Bone marrow aspirate smear
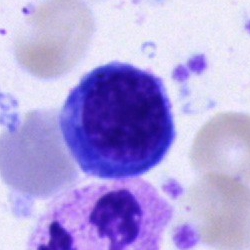 This is a nucleated red cell.